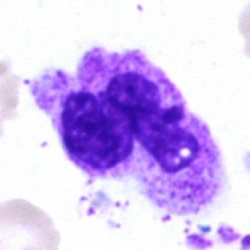

Classification — polymorphonuclear neutrophil.